Peripheral blood smear. Image size 400×400 — 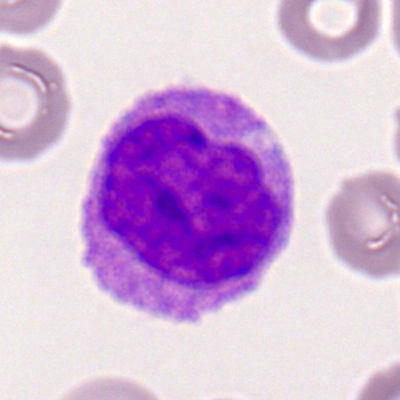 Specimen: peripheral blood film.
Cell: monocyte.
Lineage: myeloid.